Bone marrow aspirate smear:
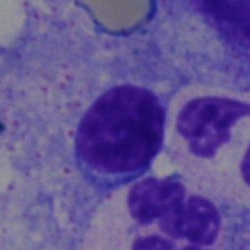 Morphological class: lymphocyte.